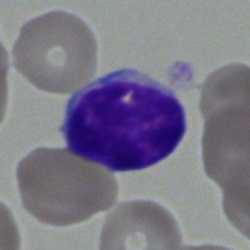

The cell shown is a lymphocyte.